Bone marrow smear.
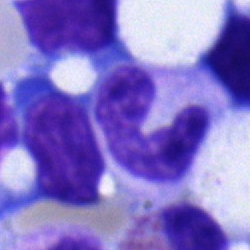Specimen: bone marrow aspirate smear.
Classification: neutrophil (band).
Lineage: myeloid.